Single-cell crop · bone marrow aspirate smear · May-Grünwald-Giemsa stain
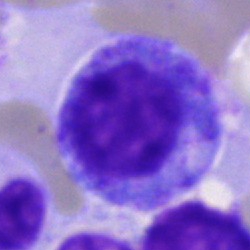 Q: Identify the cell.
A: A progranulocyte.